May-Grünwald-Giemsa stain. Bone marrow smear — 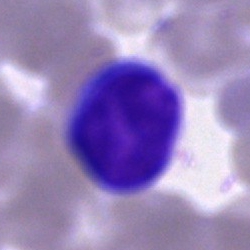 Q: What cell is this?
A: It is an unidentifiable cell.